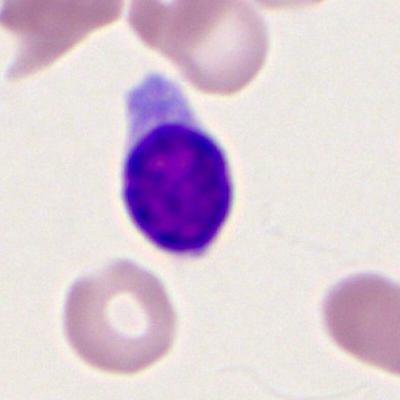

Morphology consistent with a typical lymphocyte.